Bone marrow aspirate smear · cell of interest centered in the field · 250×250 px.
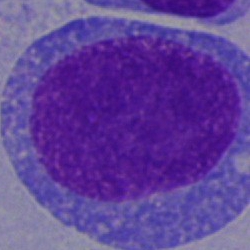 Cell: blast cell.